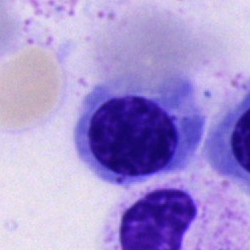
Bone marrow aspirate smear, cell at the center — nucleated red cell.